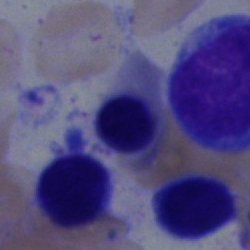

Single-cell crop from a bone marrow smear: nucleated red blood cell.